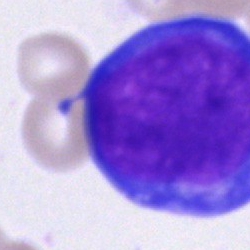 Specimen: bone marrow smear.
Morphological class: blast.